Peripheral blood film — 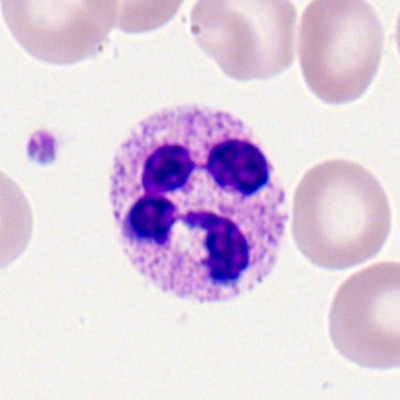

Specimen: peripheral blood film.
Cell: polymorphonuclear neutrophil.
Lineage: myeloid.